Bone marrow smear.
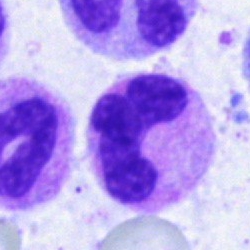
Neutrophil (segmented).